Bone marrow smear
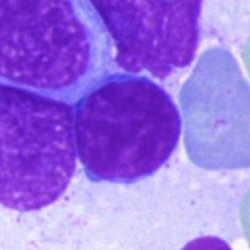 Q: What is the morphological classification of this cell?
A: A lymphocyte.